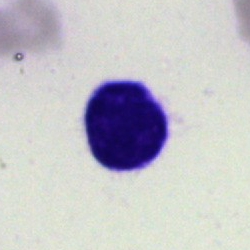

The cell is lymphocyte.